Pappenheim-stained. Bone marrow aspirate smear: 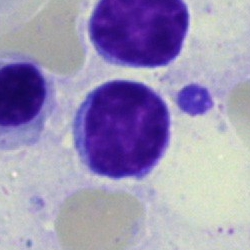
Cell at the center identified as a lymphocyte.